Bone marrow aspirate smear. Brightfield, 40× oil-immersion objective. Field centered on one cell
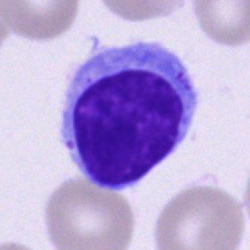

Cell at the center identified as a lymphocyte.